250×250 px. Bone marrow smear. May-Grünwald-Giemsa/Pappenheim stain
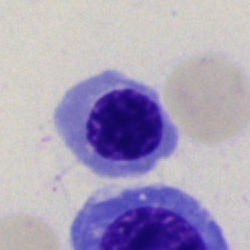
The cell is erythroblast.